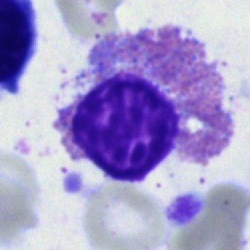
Q: What is shown here?
A: It is an eosinophil.